Bone marrow smear.
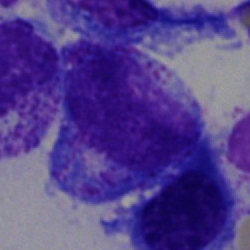
The cell is promyelocyte.